Single-cell crop. 100× oil immersion, 14.14 px/µm. Peripheral blood smear
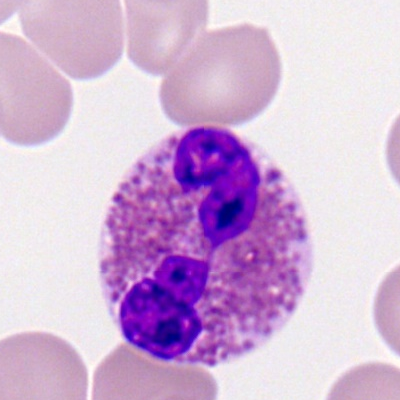Specimen: peripheral blood film.
Cell: eosinophilic granulocyte.